Bone marrow aspirate smear: 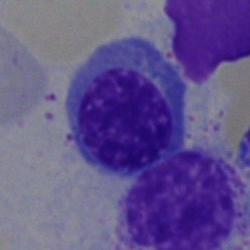

Morphological class — normoblast.